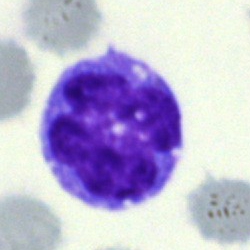{"cell_type": "monocyte"}